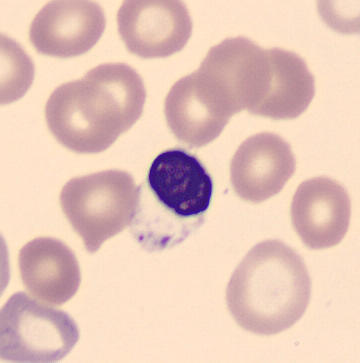

Cell: normoblast.

Peripheral blood film.